Bone marrow aspirate smear · image size 250×250 · May-Grünwald-Giemsa/Pappenheim stain
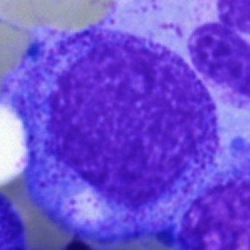Specimen: bone marrow smear.
Morphological class: promyelocyte.
Lineage: myeloid.